Field centered on one cell; May-Grünwald-Giemsa stain; bone marrow smear — 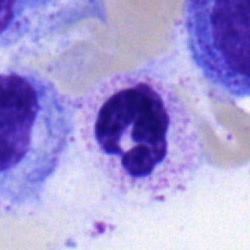Q: Identify the cell.
A: A segmented neutrophil.